MGG-stained. Bone marrow smear — 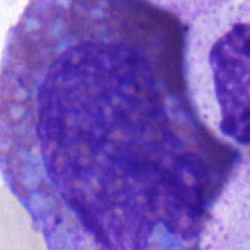

Q: Which cell type is shown here?
A: Eosinophilic granulocyte.